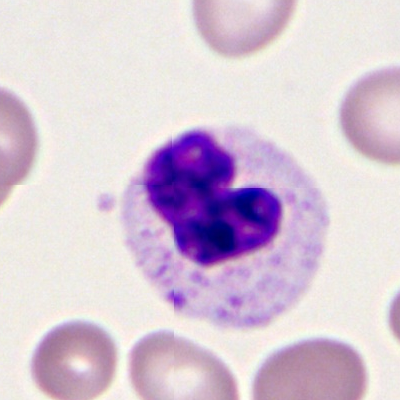

Q: Identify the cell.
A: This is a neutrophil (segmented).